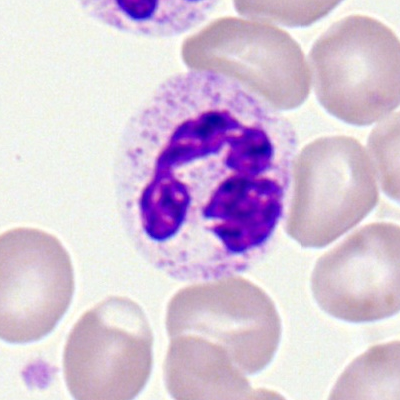 Morphological class — segmented neutrophil.